Bone marrow smear
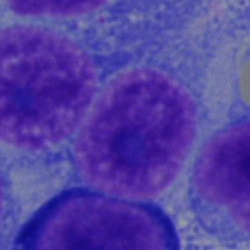

Showing a plasma cell.